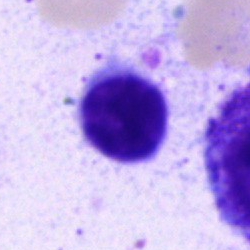
Cell type = lymphocyte.